250 by 250 pixels · bone marrow aspirate smear · May-Grünwald-Giemsa/Pappenheim stain:
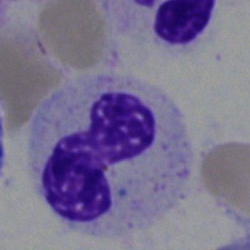 Impression — neutrophil (band).